Cropped around one cell · bone marrow aspirate smear:
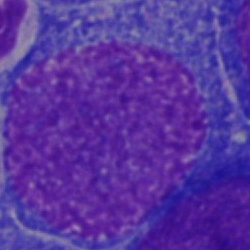{"cell_type": "blast cell"}